250 by 250 pixels; bone marrow aspirate smear; cropped around one cell:
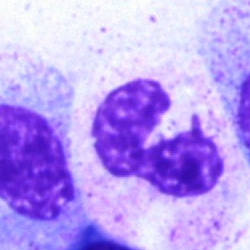Morphological class: neutrophil (segmented).